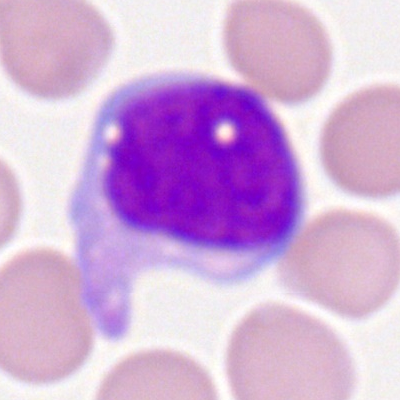
Morphological class: monocyte.